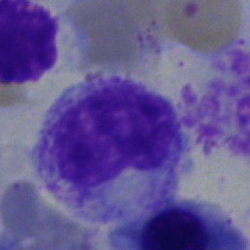

Metamyelocyte.